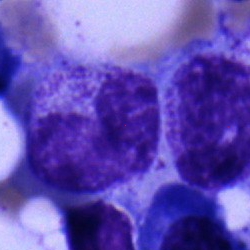Cell: neutrophil (band).